Bone marrow aspirate smear
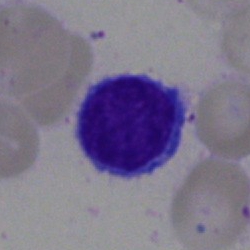Classification — lymphocyte.